Bone marrow smear · 40× oil immersion — 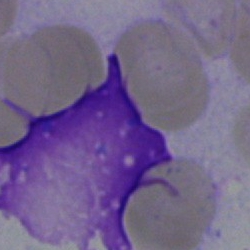

The cell shown is an artifact.